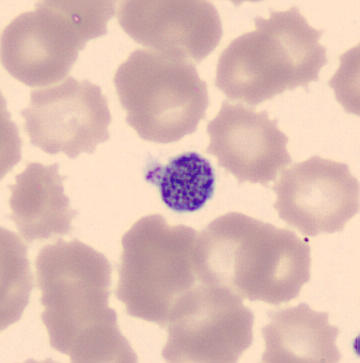 Specimen: peripheral blood smear.
Cell type: platelet (thrombocyte).